250×250 · bone marrow aspirate smear: 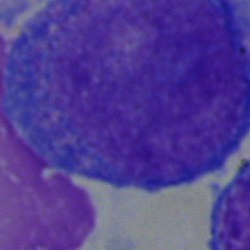

This is a promyelocyte.